Bone marrow aspirate smear; brightfield microscopy, 40× oil immersion; MGG-stained:
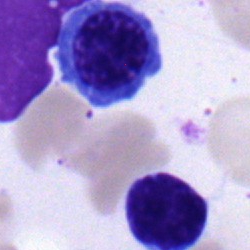Morphological class: nucleated red blood cell.